Bone marrow smear: 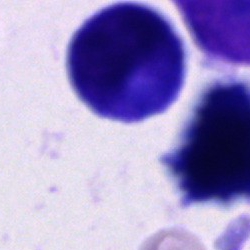{"cell_type": "unidentifiable cell"}